Peripheral blood film; field centered on one cell
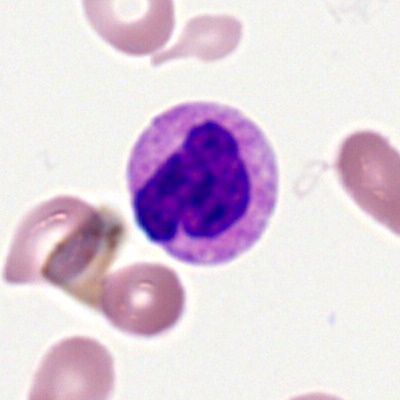Cell: neutrophil (segmented).